Bone marrow smear · 40× objective, oil immersion:
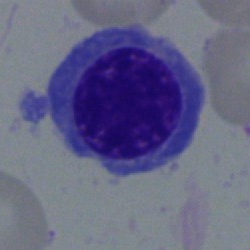

Q: What is shown here?
A: A plasmacyte.